Bone marrow smear; field centered on one cell: 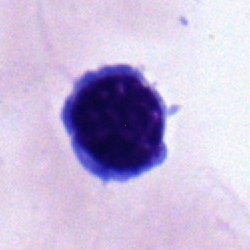
Q: Which cell type is shown here?
A: Normoblast.